Bone marrow smear: 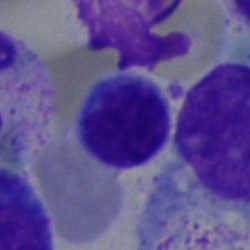 {"cell_type": "lymphocyte"}